Bone marrow aspirate smear · image size 250×250: 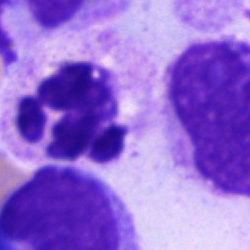Impression → neutrophil (segmented).